Image size 360×363. Peripheral blood film
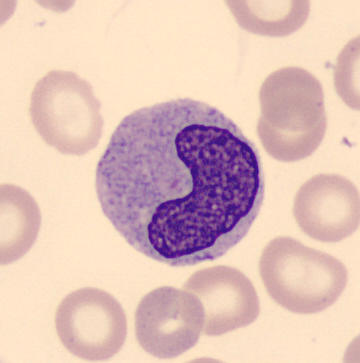Identified as a monocyte.